Bone marrow aspirate smear: 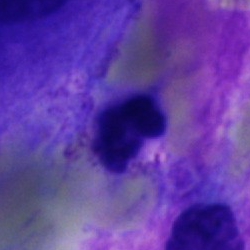 Cell: artefact.